Peripheral blood film
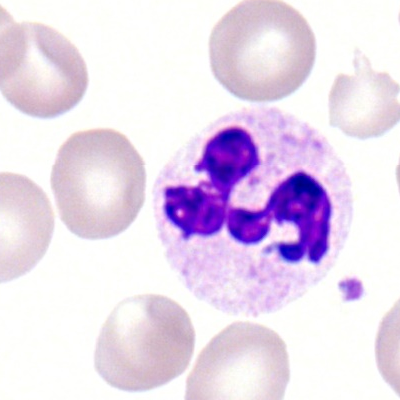
Morphology → neutrophil (segmented).